Bone marrow aspirate smear.
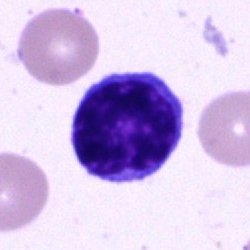

Showing a lymphocyte.